Bone marrow smear: 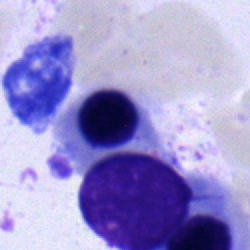 Specimen: bone marrow aspirate smear.
Morphological class: nucleated red blood cell.
Lineage: erythroid.